Cell of interest centered in the field · peripheral blood smear:
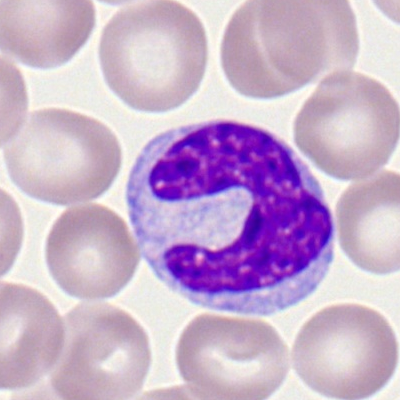 Showing a monocyte.